Bone marrow aspirate smear; 40× objective, oil immersion; single-cell crop: 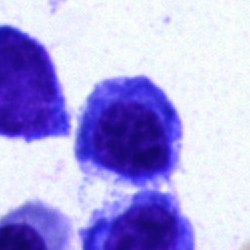 Showing a normoblast.